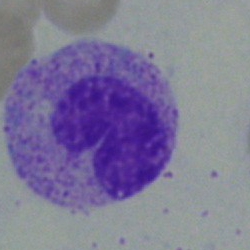 Cell = band neutrophil.